Peripheral blood film.
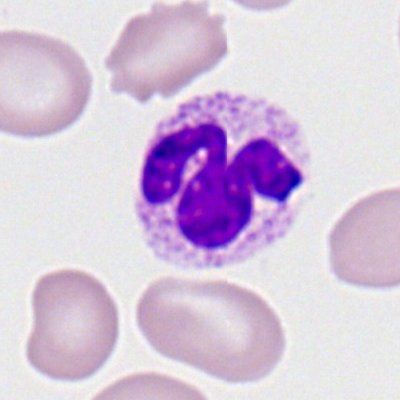A segmented neutrophil.